400 by 400 pixels · peripheral blood film.
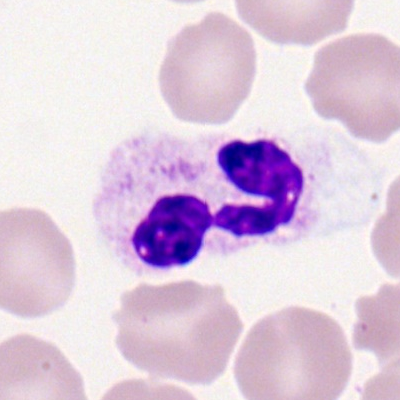

Cell: polymorphonuclear neutrophil.